Bone marrow smear: 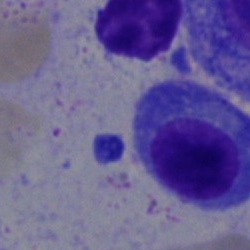

Classification — plasma cell.